Bone marrow aspirate smear: 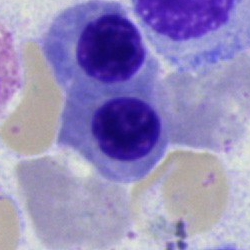

Q: What type of cell is this?
A: It is a nucleated red blood cell.